Bone marrow aspirate smear — 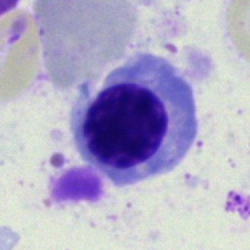Morphology — erythroblast.